Bone marrow smear:
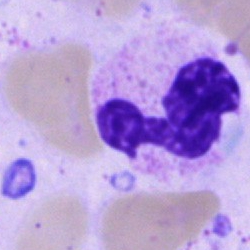 {"cell_type": "neutrophil (segmented)"}